Bone marrow aspirate smear; Pappenheim-stained; cell of interest centered in the field
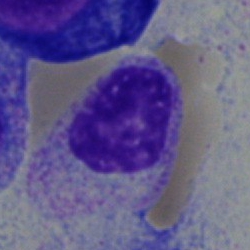Showing a myelocyte.